Bone marrow smear. Field centered on one cell — 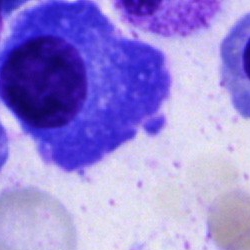

This is a plasma cell.